Bone marrow aspirate smear: 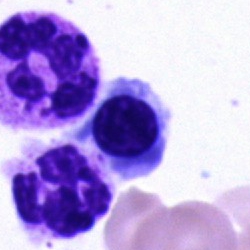{"cell_type": "nucleated red blood cell", "lineage": "erythroid"}